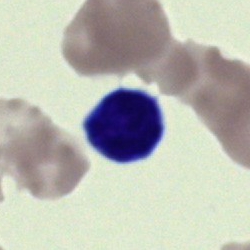 A lymphocyte.